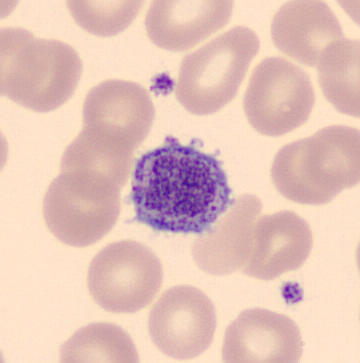

Image: Peripheral blood film.

Identified as a platelet (thrombocyte).